40× objective, oil immersion. Bone marrow aspirate smear. May-Grünwald-Giemsa/Pappenheim stain: 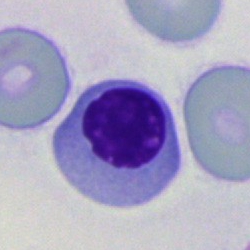{"cell_type": "nucleated red blood cell", "lineage": "erythroid"}